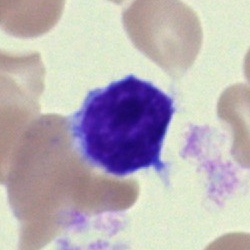 Lymphocyte.